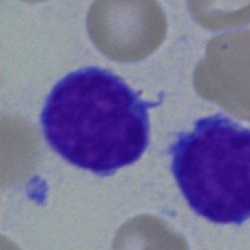
Morphology — lymphocyte.